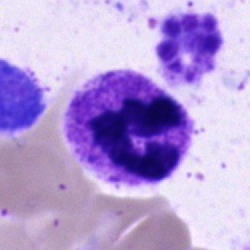 The cell shown is a segmented neutrophil.